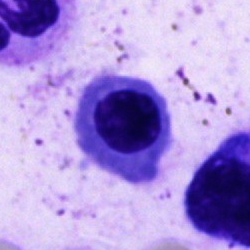Specimen: bone marrow aspirate smear.
Morphological class: erythroblast.
Lineage: erythroid.